Bone marrow aspirate smear; 40× objective, oil immersion:
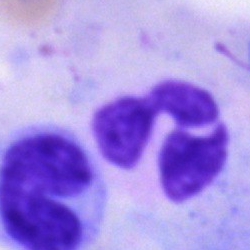
Specimen: bone marrow smear.
Cell type: neutrophil (segmented).